May-Grünwald-Giemsa/Pappenheim stain. Bone marrow aspirate smear
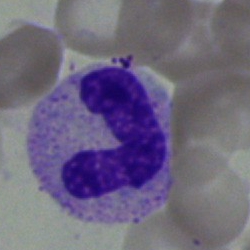
Specimen: bone marrow smear.
Classification: band neutrophil.
Lineage: myeloid.